Bone marrow smear:
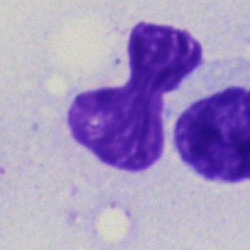

Morphology consistent with an artefact.